May-Grünwald-Giemsa/Pappenheim stain; bone marrow smear.
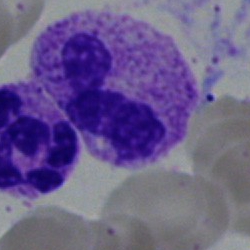Impression → neutrophil (segmented).